Cell of interest centered in the field. Bone marrow aspirate smear. 40× oil immersion: 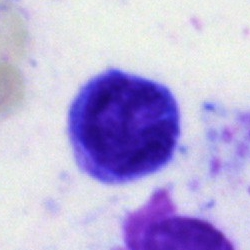

A lymphocyte.